Brightfield, 40× oil-immersion objective. Bone marrow smear. May-Grünwald-Giemsa/Pappenheim stain:
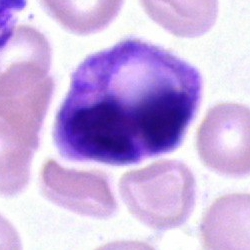 Impression → polymorphonuclear neutrophil.